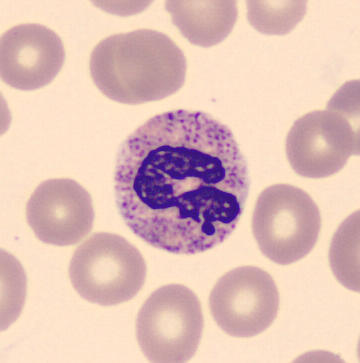
The cell shown is a neutrophil (segmented).
Automated cell imaging (CellaVision DM96) · peripheral blood film · MGG stain.